250 by 250 pixels. Bone marrow aspirate smear:
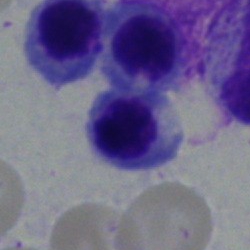 Q: What is the morphological classification of this cell?
A: An erythroblast.